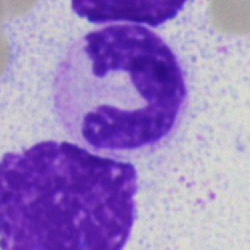A polymorphonuclear neutrophil on a bone marrow smear.